Bone marrow aspirate smear:
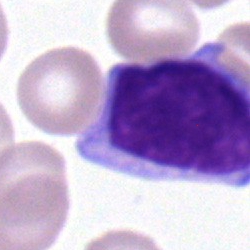 Q: Which cell type is shown here?
A: Lymphocyte.